Peripheral blood film; Romanowsky-type stain.
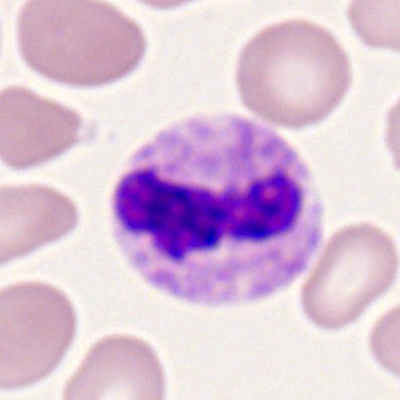Morphology — segmented neutrophil.